Bone marrow aspirate smear: 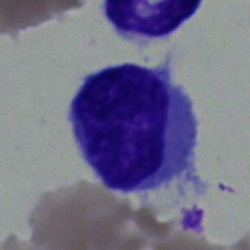

The classification is lymphocyte.